Bone marrow aspirate smear
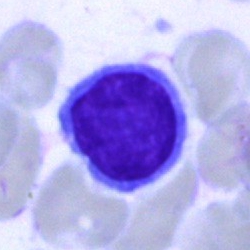 The cell type is lymphocyte.